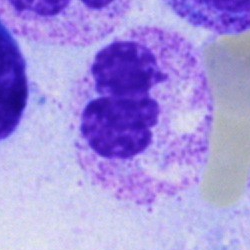

Impression → neutrophil (segmented).